Bone marrow aspirate smear:
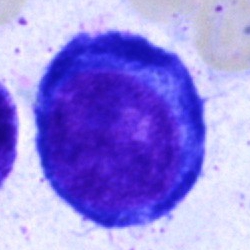
{"cell_type": "proerythroblast", "lineage": "erythroid"}